Bone marrow smear: 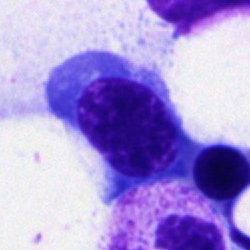Classification — nucleated red blood cell.